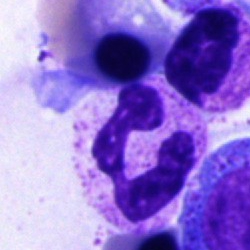
The cell shown is a polymorphonuclear neutrophil.